Peripheral blood smear — 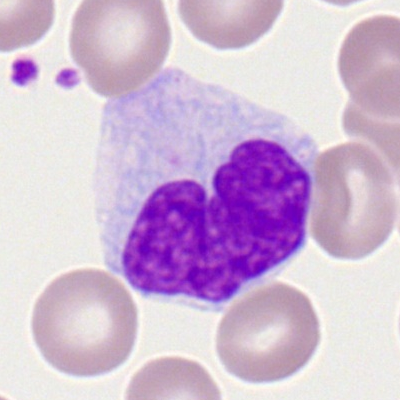

Classification: monocyte.